40× oil immersion. Bone marrow aspirate smear. Single-cell crop
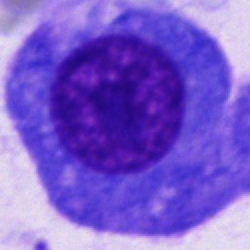Q: Which cell type is shown here?
A: This is an other cell type.